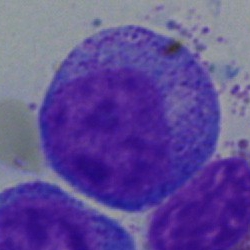

Bone marrow aspirate smear, cell at the center — progranulocyte.